Peripheral blood smear · cell of interest centered in the field.
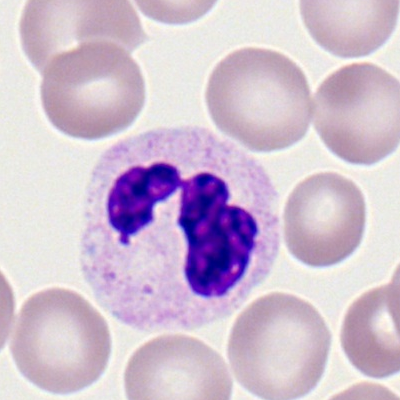 The cell shown is a neutrophil (segmented).